Peripheral blood film
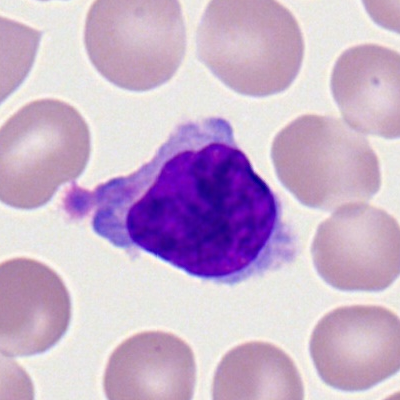Classification = typical lymphocyte.